Bone marrow aspirate smear
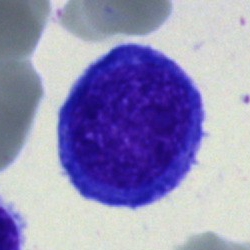 Morphology → blast.